Bone marrow smear. 250×250.
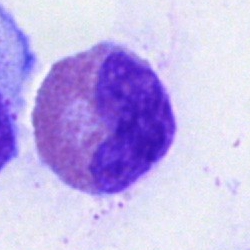

An eosinophil.